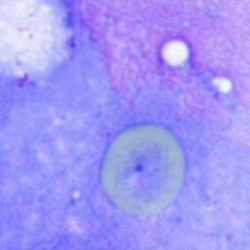
The morphological class is artefact.